Pappenheim-stained · single-cell crop · bone marrow smear:
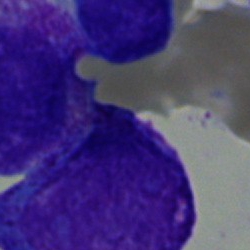

Cell type — promyelocyte.